400 by 400 pixels · peripheral blood smear
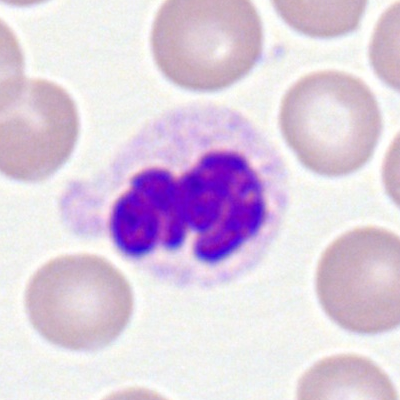 Classification = segmented neutrophil.